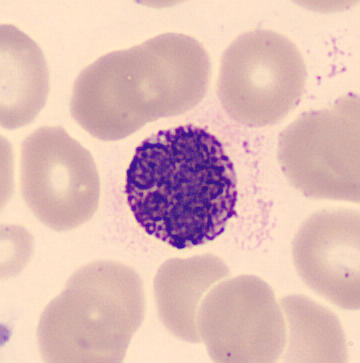Specimen: peripheral blood smear.
Cell: basophilic granulocyte.